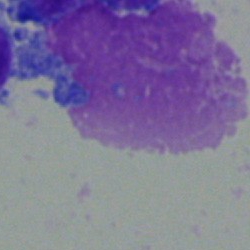

This is an artefact.